Bone marrow smear
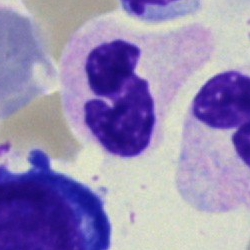

Q: Which cell type is shown here?
A: A neutrophil (band).